Bone marrow aspirate smear: 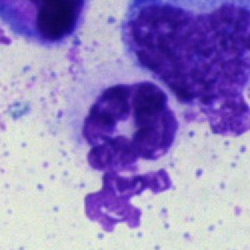The cell is segmented neutrophil.